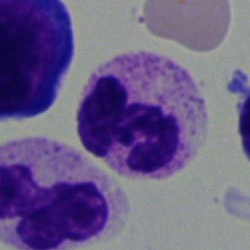

A polymorphonuclear neutrophil.